Bone marrow aspirate smear; 40× objective, oil immersion; field centered on one cell: 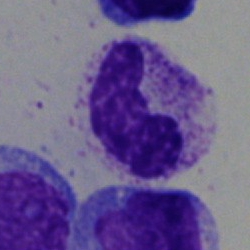Cell at the center identified as a segmented neutrophil.